250×250 px · bone marrow smear:
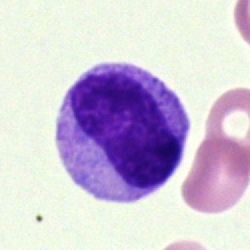The cell shown is a metamyelocyte.